Peripheral blood smear:
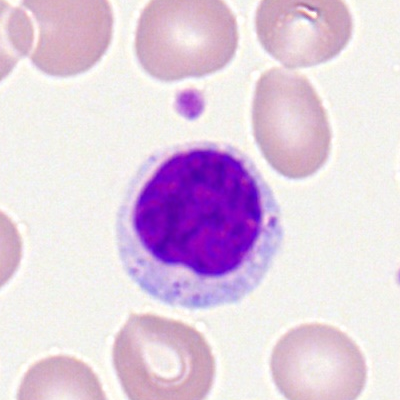 Morphological class = typical lymphocyte.